Brightfield microscopy, 40× oil immersion; bone marrow smear.
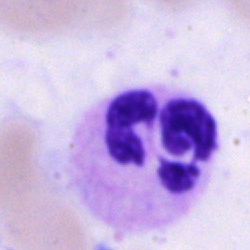
Cell type — segmented neutrophil.